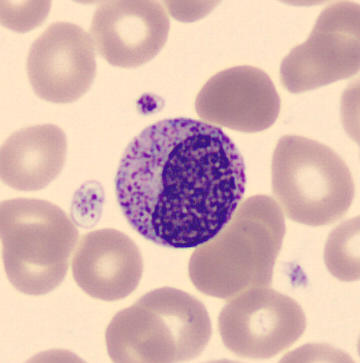Acquisition: 360×363; peripheral blood film. Showing a metamyelocyte.